Bone marrow smear.
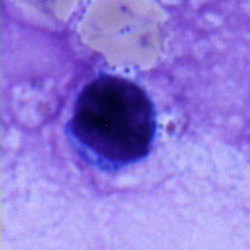

Showing a lymphocyte.